Bone marrow smear
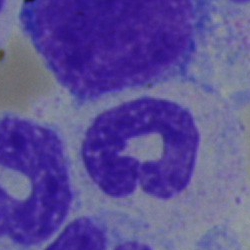
Showing a band-form neutrophil.